Bone marrow aspirate smear. 250×250. 40× objective, oil immersion — 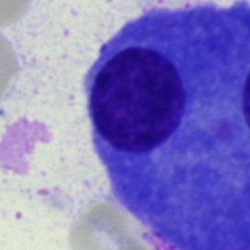

The cell type is plasmacyte.